MGG-stained. Brightfield, 40× oil-immersion objective. Bone marrow smear:
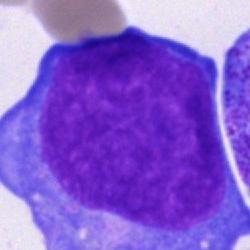
A blast cell.